Bone marrow smear; single-cell crop: 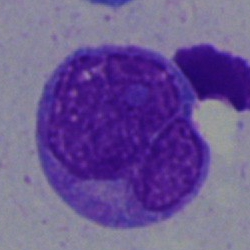Q: What is the morphological classification of this cell?
A: Promyelocyte.